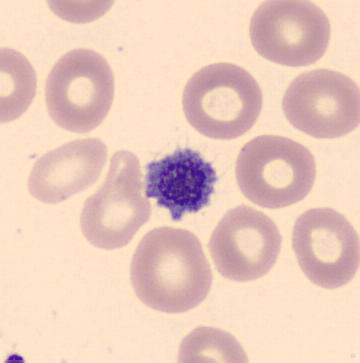 Q: What is this?
A: A platelet.